Bone marrow aspirate smear · brightfield microscopy, 40× oil immersion.
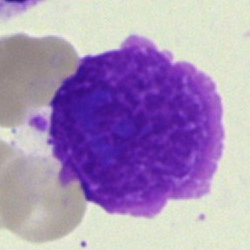
Classification = artifact.